MGG-stained · bone marrow aspirate smear — 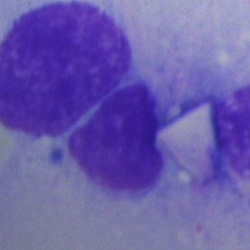This is an artefact.